Brightfield, 40× oil-immersion objective. Bone marrow aspirate smear — 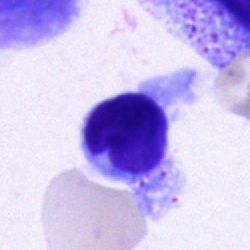
Classification — lymphocyte.